Bone marrow smear:
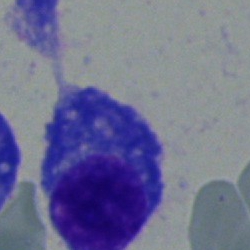Morphology — plasma cell.